Bone marrow aspirate smear; 250×250 px; cell of interest centered in the field:
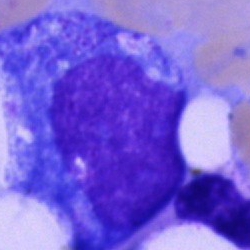
A promyelocyte.